Bone marrow aspirate smear. May-Grünwald-Giemsa/Pappenheim stain. Cropped around one cell — 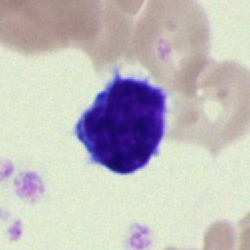
Morphological class = lymphocyte.